Bone marrow aspirate smear
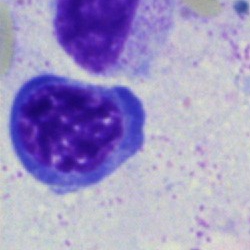 {"cell_type": "nucleated red blood cell", "lineage": "erythroid"}